100× objective, oil immersion; peripheral blood film; image size 400×400.
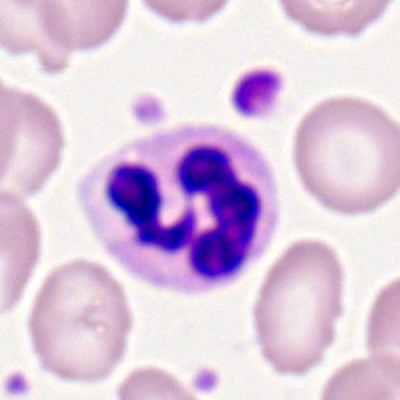 This is a segmented neutrophil.